Bone marrow smear — 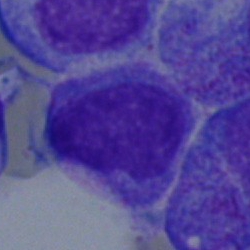 Lymphocyte.